Bone marrow smear — 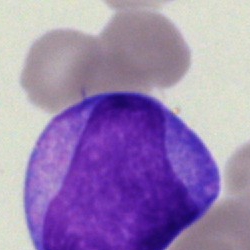

Morphology consistent with a blast cell.